May-Grünwald-Giemsa/Pappenheim stain. Brightfield, 40× oil-immersion objective. Bone marrow aspirate smear:
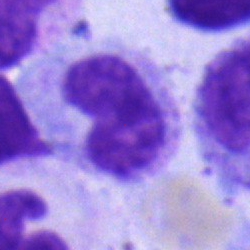
Cell — band-form neutrophil.